Image size 360×363 · peripheral blood smear:
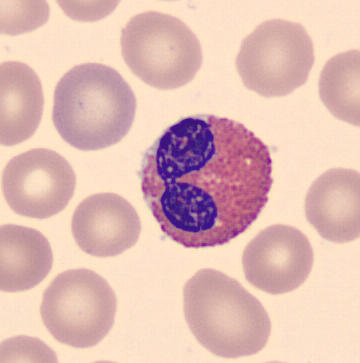

Morphology → eosinophil.